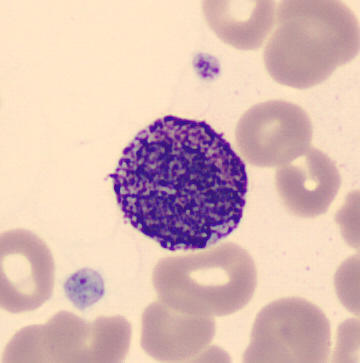

Cropped around one cell · peripheral blood smear. This is a basophilic granulocyte.